Bone marrow aspirate smear.
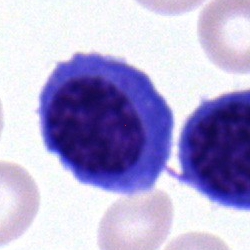

The cell shown is a normoblast.